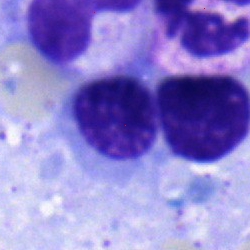
Q: What is shown here?
A: Lymphocyte.